Bone marrow smear:
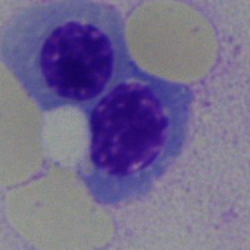

Morphological class — nucleated red cell.